250×250; bone marrow smear; 40× objective, oil immersion: 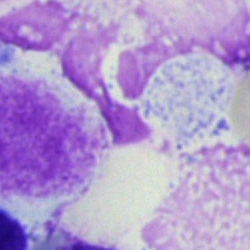Morphology consistent with an artifact.